250×250 · bone marrow smear.
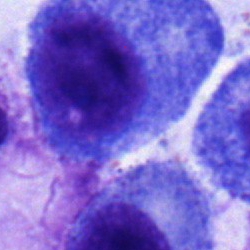 Morphology consistent with a progranulocyte.